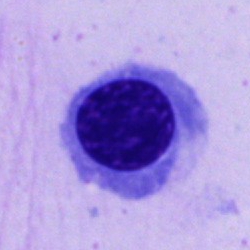 Bone marrow smear showing a nucleated red blood cell.